Bone marrow aspirate smear; single-cell crop:
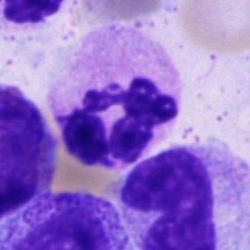Morphology consistent with a segmented neutrophil.